May-Grünwald-Giemsa/Pappenheim stain. Bone marrow smear
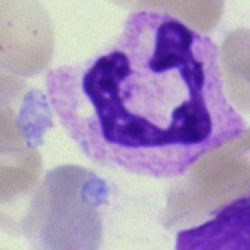Morphological class — neutrophil (segmented).